Cropped around one cell · bone marrow aspirate smear · brightfield, 40× oil-immersion objective: 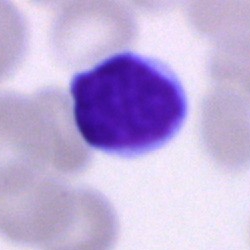Morphology consistent with a lymphocyte.